Bone marrow aspirate smear · MGG-stained — 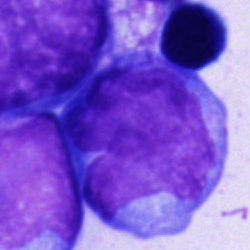Cell type: blast.